40× objective, oil immersion; single-cell crop; bone marrow smear: 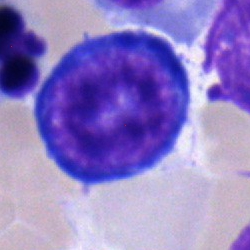

Q: What cell is this?
A: A proerythroblast.